Bone marrow aspirate smear — 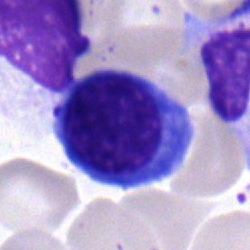Q: Identify the cell.
A: It is an erythroblast.